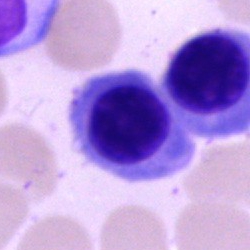Cell at the center identified as a normoblast.